Bone marrow aspirate smear · image size 250×250.
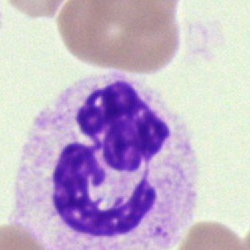 Showing a polymorphonuclear neutrophil.